Bone marrow aspirate smear. Cell of interest centered in the field:
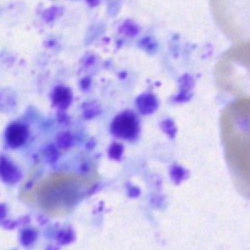
Classification: other cell type.